Brightfield microscopy, 40× oil immersion · bone marrow smear:
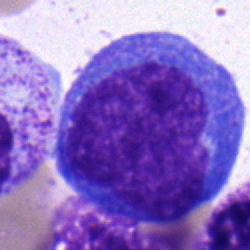Q: Identify the cell.
A: A blast.